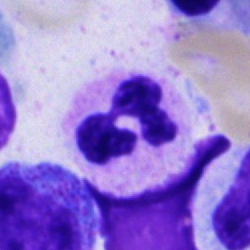

Specimen: bone marrow aspirate smear.
Cell type: segmented neutrophil.
Lineage: myeloid.